Bone marrow aspirate smear; 250×250 px.
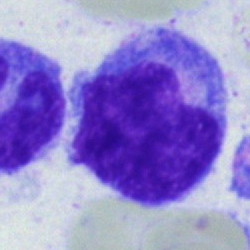

Specimen: bone marrow aspirate smear.
Cell: monocyte.
Lineage: myeloid.